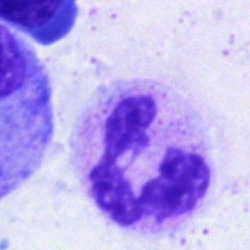 Classification: segmented neutrophil.